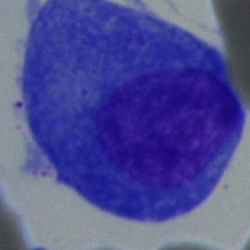Q: What type of cell is this?
A: This is a plasmacyte.